Cropped around one cell. Bone marrow aspirate smear:
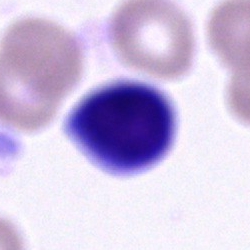

An unidentifiable cell.